Bone marrow smear — 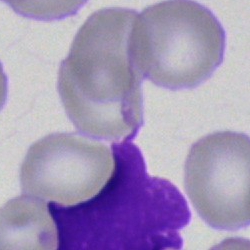
Morphological class = artifact.